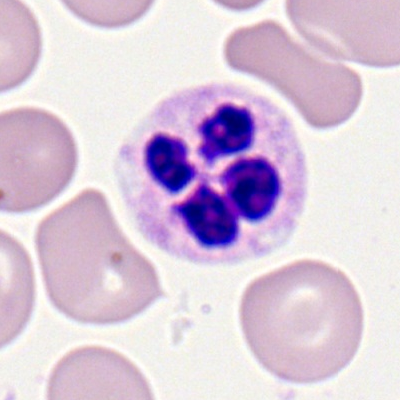 Cell: segmented neutrophil.